Bone marrow aspirate smear · May-Grünwald-Giemsa stain — 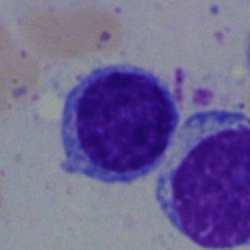
Specimen: bone marrow aspirate smear.
Cell: lymphocyte.